Bone marrow smear; May-Grünwald-Giemsa stain; 250×250 px — 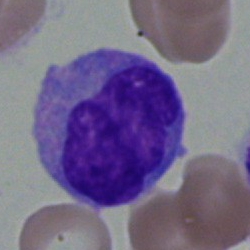

Cell at the center identified as a monocyte.